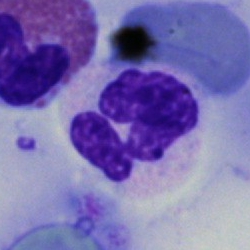Cell type = polymorphonuclear neutrophil.